Pappenheim-stained; bone marrow smear.
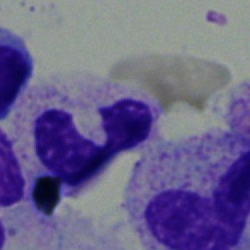
Cell type: segmented neutrophil.